40× objective, oil immersion; bone marrow aspirate smear: 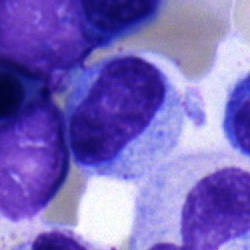

Impression → metamyelocyte.